Bone marrow smear. 40× objective, oil immersion — 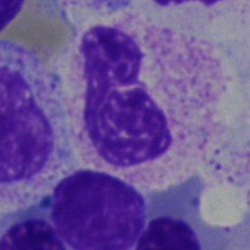
Q: Which cell type is shown here?
A: This is a segmented neutrophil.